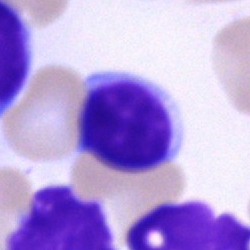

Morphological class: lymphocyte.